Bone marrow aspirate smear: 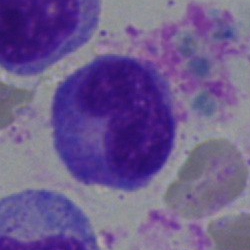

The cell shown is a neutrophil (band).